250×250; bone marrow aspirate smear:
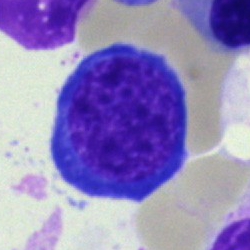

Showing a nucleated red cell.